Bone marrow aspirate smear. 250×250 px: 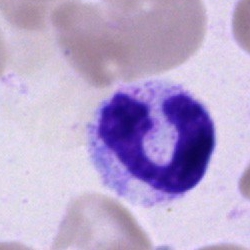
This is a neutrophil (band).